Bone marrow smear:
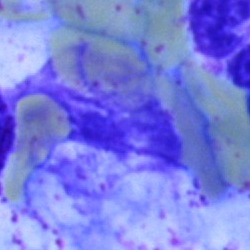
Cell = artefact.